Bone marrow aspirate smear:
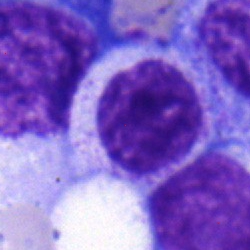Myelocyte.